Bone marrow smear — 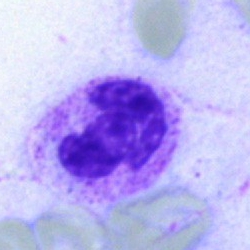

Specimen: bone marrow aspirate smear.
Cell type: segmented neutrophil.